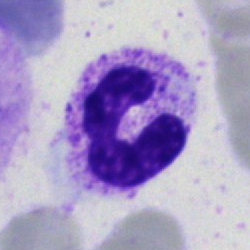A stab cell.